Bone marrow aspirate smear
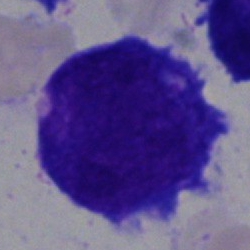 Classification: blast.